Bone marrow smear: 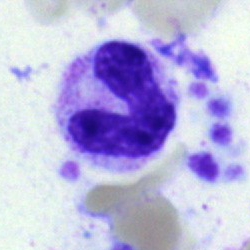Q: Identify the cell.
A: A band-form neutrophil.